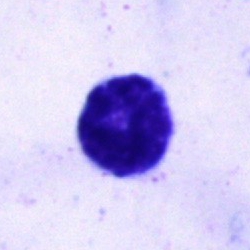
Q: What is shown here?
A: It is a lymphocyte.